Bone marrow smear · brightfield, 40× oil-immersion objective
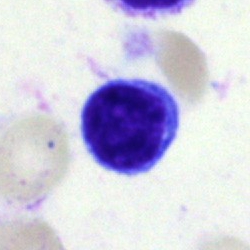 The morphological class is lymphocyte.